Peripheral blood film; single-cell crop — 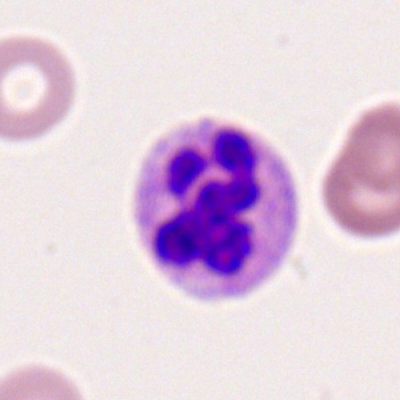Segmented neutrophil.